Bone marrow aspirate smear.
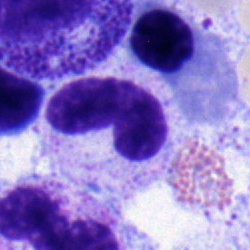Morphological class — metamyelocyte.